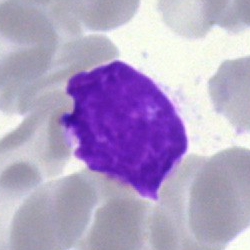Bone marrow smear showing a smudge cell.